Bone marrow aspirate smear. 40× oil immersion:
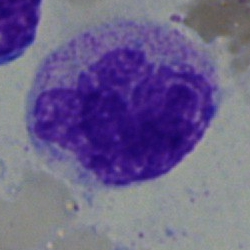 Specimen: bone marrow aspirate smear.
Cell: monocyte.
Lineage: myeloid.